Bone marrow aspirate smear.
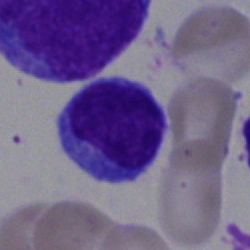
Specimen: bone marrow smear.
Classification: lymphocyte.
Lineage: lymphoid.